Bone marrow smear:
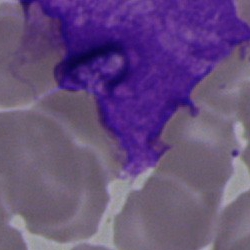Specimen: bone marrow aspirate smear.
Morphological class: artefact.